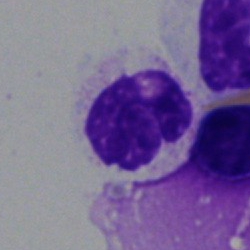

Bone marrow aspirate smear, cell at the center — polymorphonuclear neutrophil.